Bone marrow smear
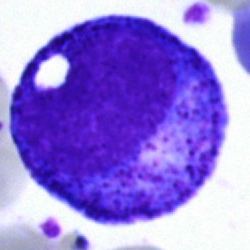
Morphology — progranulocyte.